Bone marrow smear:
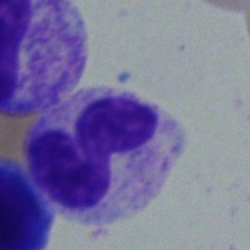

Band-form neutrophil.